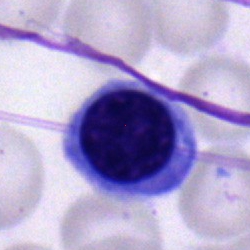Bone marrow smear showing an erythroblast.